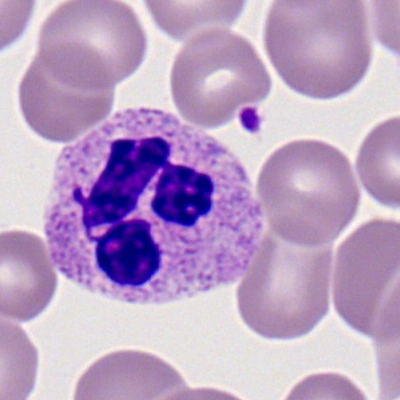
Specimen: peripheral blood smear.
Cell type: polymorphonuclear neutrophil.
Lineage: myeloid.